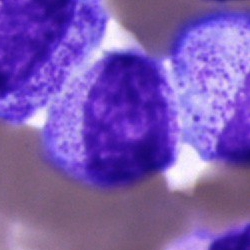

Bone marrow aspirate smear, cell at the center — myelocyte.